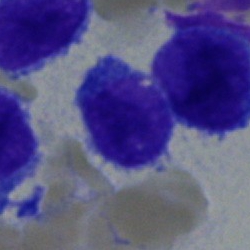

Q: What type of cell is this?
A: Lymphocyte.